Bone marrow smear. 40× objective, oil immersion — 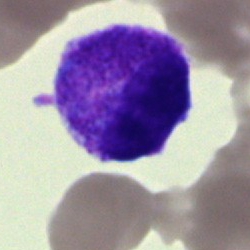 Blast.